Bone marrow smear.
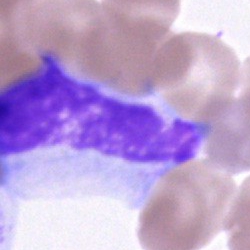

Q: What is shown here?
A: An unidentifiable cell.